MGG-stained; bone marrow smear; 40× objective, oil immersion.
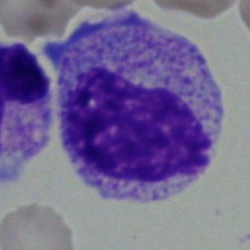 Q: What cell is this?
A: Myelocyte.